Bone marrow smear: 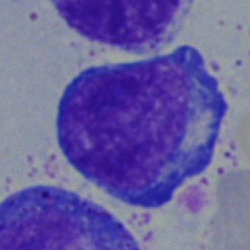

Pronormoblast.